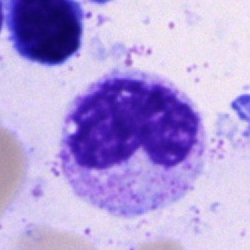

{"cell_type": "metamyelocyte"}